Bone marrow aspirate smear:
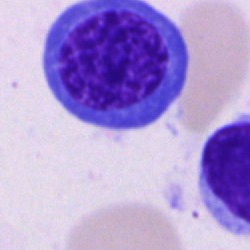
{"cell_type": "normoblast"}